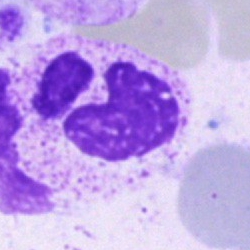 Specimen: bone marrow aspirate smear.
Morphological class: polymorphonuclear neutrophil.